Bone marrow aspirate smear.
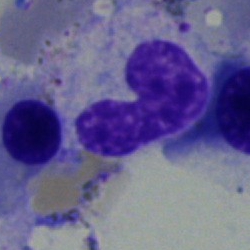

Specimen: bone marrow aspirate smear.
Classification: band neutrophil.
Lineage: myeloid.